Bone marrow smear.
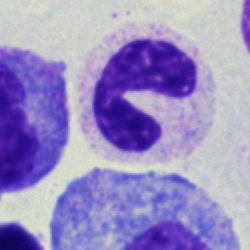

{"cell_type": "band-form neutrophil"}